Bone marrow aspirate smear. Brightfield, 40× oil-immersion objective — 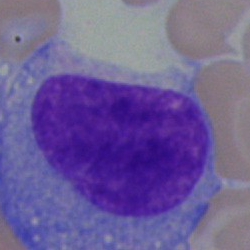The cell shown is a blast.